Bone marrow aspirate smear.
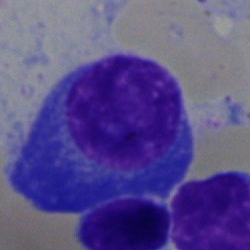 The cell shown is a plasmacyte.